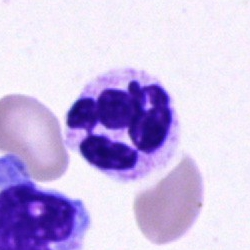

A polymorphonuclear neutrophil on a bone marrow smear.